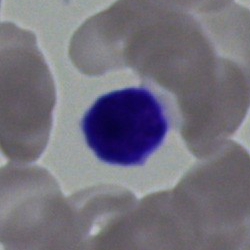A lymphocyte.